Bone marrow aspirate smear: 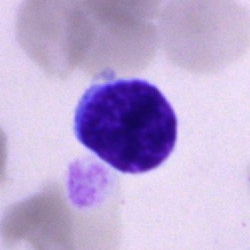
Morphology consistent with a lymphocyte.